Cell of interest centered in the field; May-Grünwald-Giemsa stain; bone marrow smear.
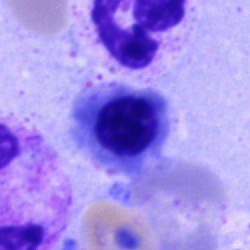Morphological class: nucleated red cell.